Cell of interest centered in the field. Bone marrow aspirate smear.
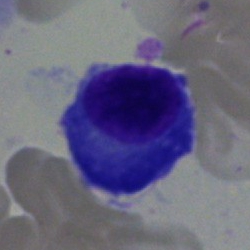

Plasma cell.